May-Grünwald-Giemsa/Pappenheim stain · bone marrow aspirate smear.
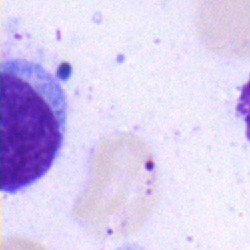 The morphological class is lymphocyte.